Bone marrow smear — 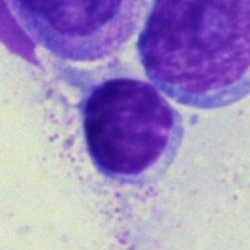 This is a lymphocyte.